Bone marrow aspirate smear: 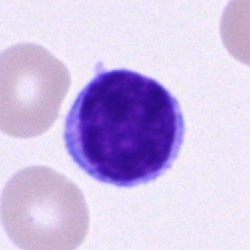Morphological class: lymphocyte.